Peripheral blood smear; cropped around one cell; automated cell imaging (CellaVision DM96):
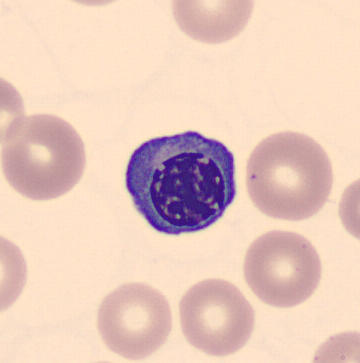 Identified as a nucleated red cell.